Peripheral blood smear — 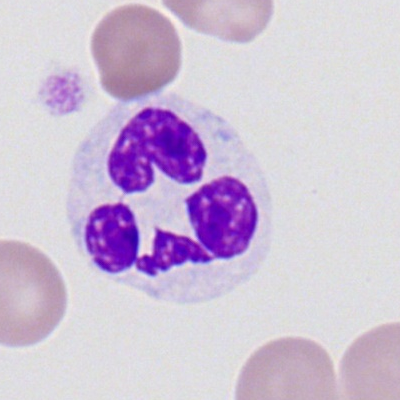
Specimen: peripheral blood film.
Cell type: neutrophil (segmented).
Lineage: myeloid.